Bone marrow smear. 40× objective, oil immersion. May-Grünwald-Giemsa/Pappenheim stain:
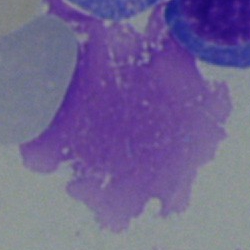
Morphology → artefact.